Bone marrow smear: 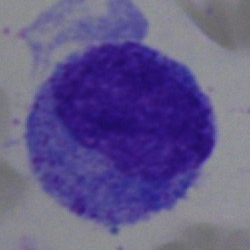
Morphology consistent with a progranulocyte.